May-Grünwald-Giemsa stain. Bone marrow aspirate smear.
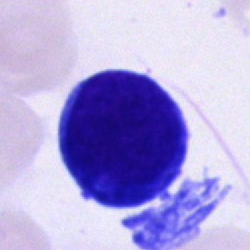

An unidentifiable cell.